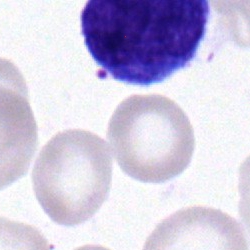Morphology consistent with a monocyte.